Bone marrow smear:
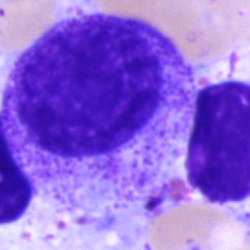Q: What is the morphological classification of this cell?
A: Promyelocyte.